May-Grünwald-Giemsa/Pappenheim stain; bone marrow smear; image size 250×250.
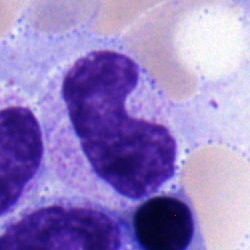

Q: What is the morphological classification of this cell?
A: Stab cell.